Bone marrow aspirate smear.
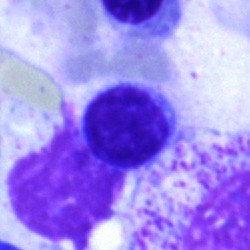
Q: What type of cell is this?
A: Lymphocyte.